Bone marrow smear
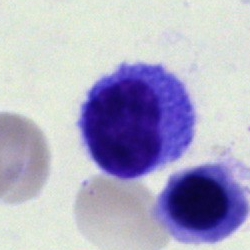
Cell — lymphocyte.